400×400 px; peripheral blood film
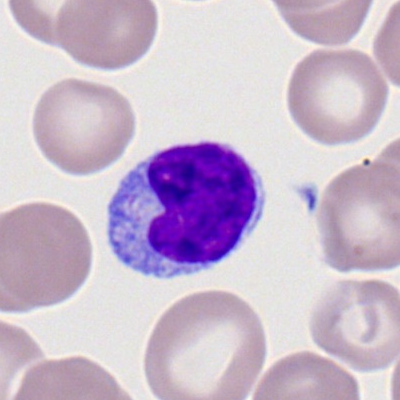Q: Identify the cell.
A: It is a typical lymphocyte.